Bone marrow aspirate smear; MGG-stained; brightfield, 40× oil-immersion objective.
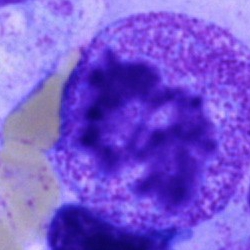

A progranulocyte.